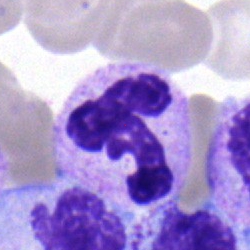

Cell: segmented neutrophil.